Bone marrow aspirate smear — 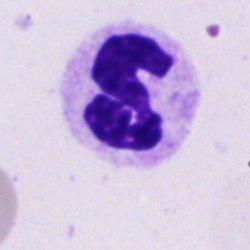Cell at the center identified as a polymorphonuclear neutrophil.